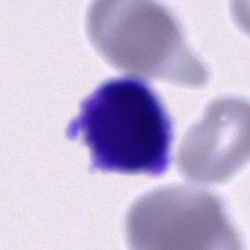Bone marrow smear showing an unidentifiable cell.